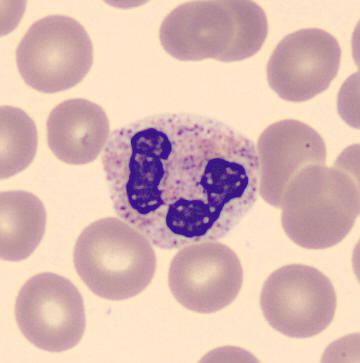Acquisition: Peripheral blood film. 360×363 px.

Impression — neutrophil (segmented).